Bone marrow smear: 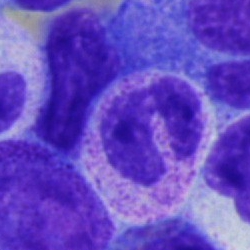
The cell shown is a polymorphonuclear neutrophil.